Bone marrow aspirate smear — 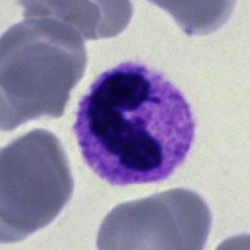
{"cell_type": "band-form neutrophil"}